250×250 · bone marrow smear · May-Grünwald-Giemsa stain: 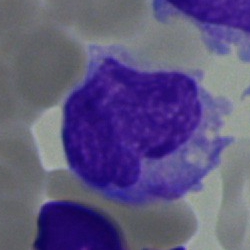
Specimen: bone marrow smear.
Cell type: monocyte.
Lineage: myeloid.